Cropped around one cell. Bone marrow smear: 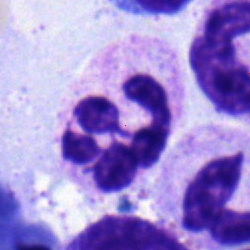

The cell is segmented neutrophil.